250 by 250 pixels · bone marrow smear · brightfield microscopy, 40× oil immersion: 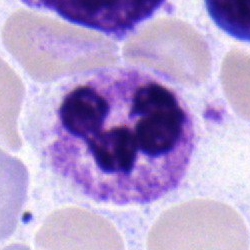
A segmented neutrophil.